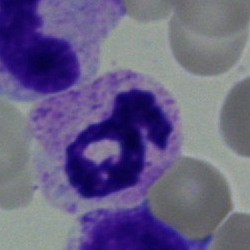

Cell type: segmented neutrophil.